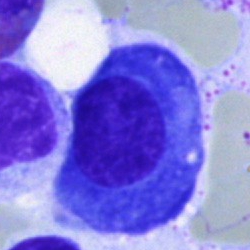Single-cell crop from a bone marrow smear: plasma cell.